Bone marrow smear:
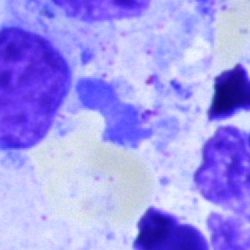 Impression → artefact.